Bone marrow smear. Cell of interest centered in the field — 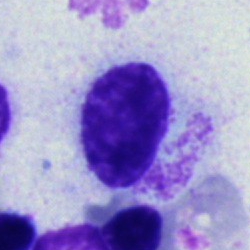Classification — artifact.